Bone marrow smear — 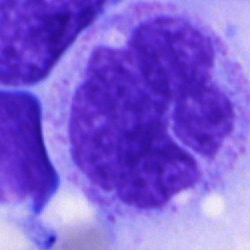 This is a monocyte.